Peripheral blood film: 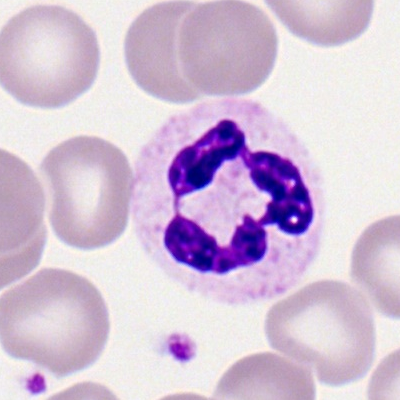 Morphology — neutrophil (segmented).